Bone marrow smear. Pappenheim-stained: 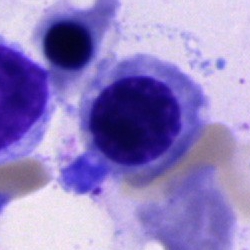
Cell type: normoblast.